Bone marrow smear
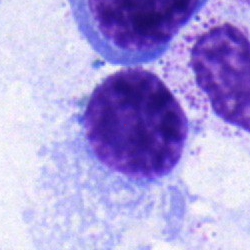 Morphology consistent with a lymphocyte.